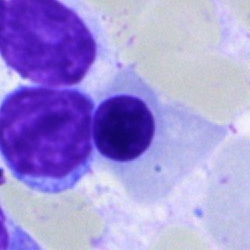
Morphology → nucleated red blood cell.